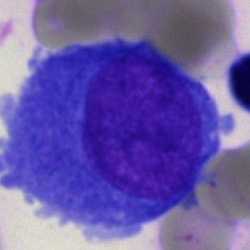

{"cell_type": "blast"}